Bone marrow aspirate smear: 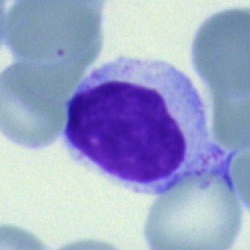 This is a lymphocyte.